Peripheral blood smear — 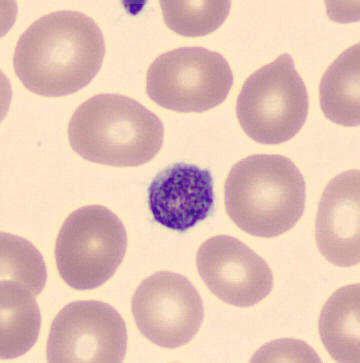 Q: What is this?
A: A thrombocyte.